40× objective, oil immersion. Bone marrow smear: 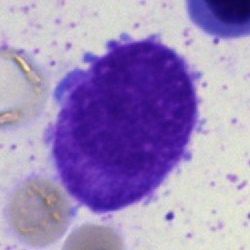Morphological class — progranulocyte.